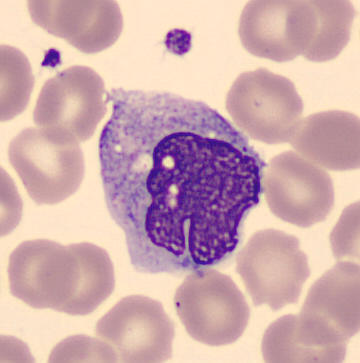Morphology → monocyte.